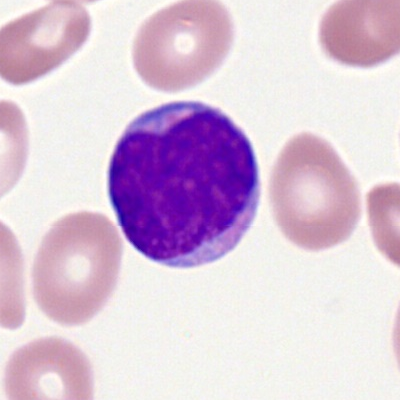 Showing a myeloblast.